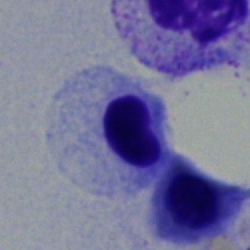 The cell is nucleated red cell.